Bone marrow smear.
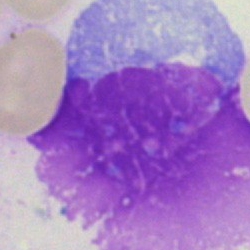Specimen: bone marrow smear.
Cell: artefact.